Peripheral blood film:
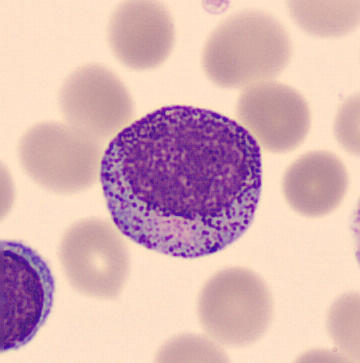

A progranulocyte.